Image size 250×250 · bone marrow smear: 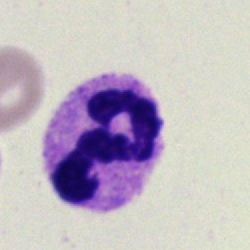The classification is segmented neutrophil.